Cropped around one cell · bone marrow aspirate smear — 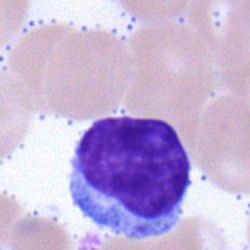

Q: What type of cell is this?
A: Lymphocyte.